Cell of interest centered in the field · bone marrow aspirate smear.
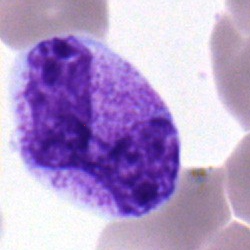

Morphology consistent with a neutrophil (segmented).